Peripheral blood film
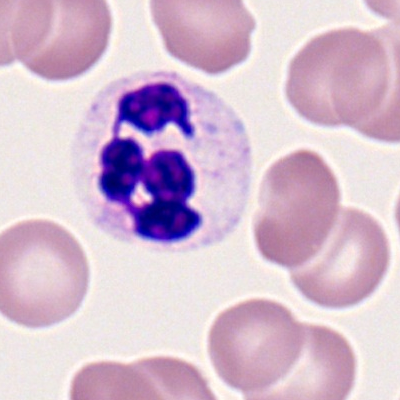
This is a segmented neutrophil.